Bone marrow aspirate smear. Pappenheim-stained:
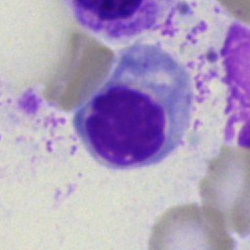 Morphology consistent with a nucleated red blood cell.